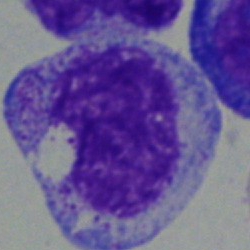

This is a myelocyte.